Bone marrow aspirate smear: 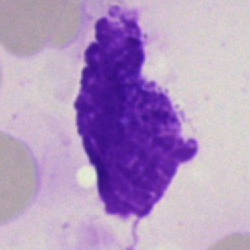

Morphological class = artifact.